Brightfield microscopy, 40× oil immersion; bone marrow aspirate smear:
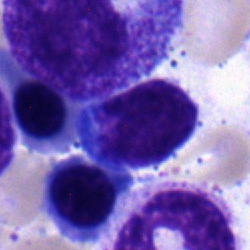
Cell at the center identified as a lymphocyte.